Bone marrow smear: 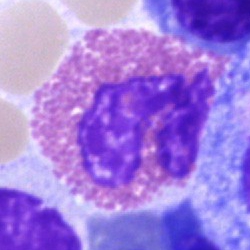
Morphology consistent with an eosinophil.